Bone marrow smear:
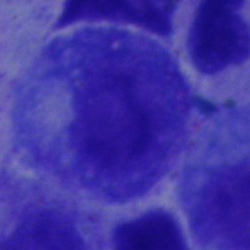

Morphology — promyelocyte.